Peripheral blood film. Romanowsky-type stain.
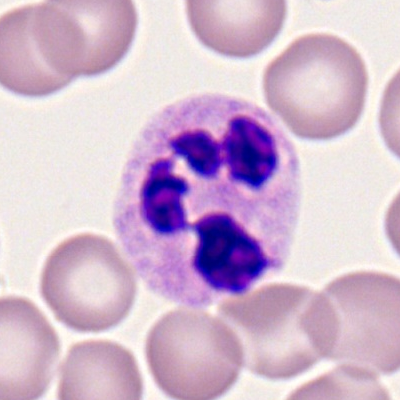Morphology — segmented neutrophil.